40× objective, oil immersion; May-Grünwald-Giemsa stain; bone marrow aspirate smear — 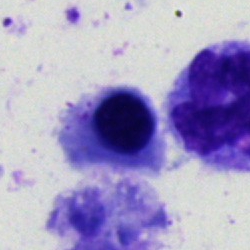
{"cell_type": "nucleated red cell"}